Bone marrow smear: 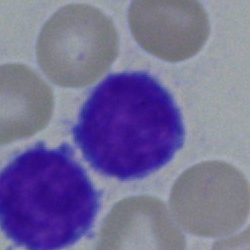
The cell is lymphocyte.